Bone marrow smear
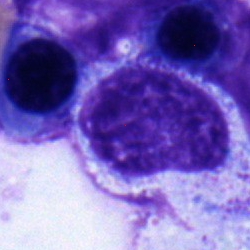

Q: What is the morphological classification of this cell?
A: It is a myelocyte.